Bone marrow aspirate smear:
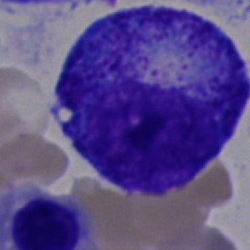Q: Which cell type is shown here?
A: This is a promyelocyte.